Bone marrow smear; 250×250 px:
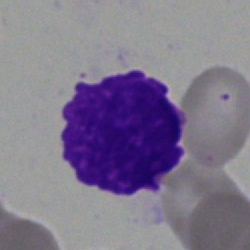

Cell = artifact.